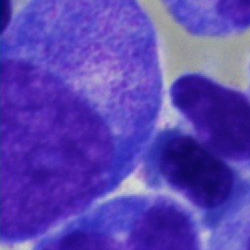{"cell_type": "promyelocyte", "lineage": "myeloid"}